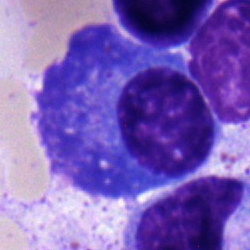
Cell type: plasmacyte.